Cropped around one cell; bone marrow smear
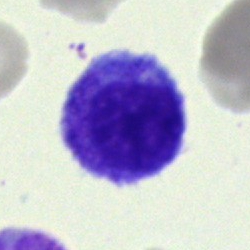
Specimen: bone marrow smear.
Cell: promyelocyte.
Lineage: myeloid.